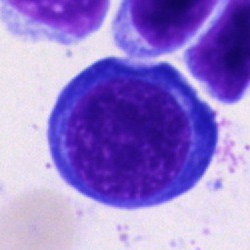 An erythroblast on a bone marrow smear.